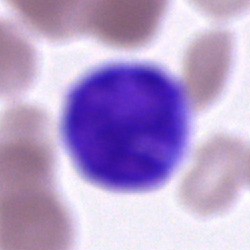Specimen: bone marrow smear.
Cell type: unidentifiable cell.